Bone marrow aspirate smear. May-Grünwald-Giemsa/Pappenheim stain. 40× objective, oil immersion.
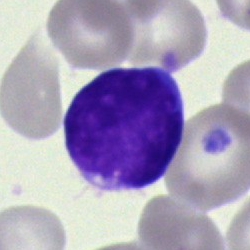

Cell at the center identified as a blast.